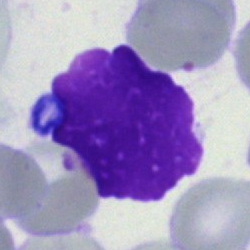 {"cell_type": "artifact"}